Bone marrow smear. 250 by 250 pixels — 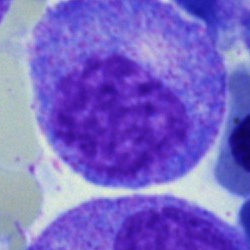{"cell_type": "progranulocyte"}